Peripheral blood film; field centered on one cell — 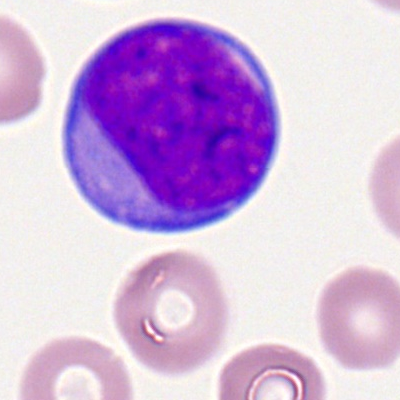

Q: Which cell type is shown here?
A: A myeloid blast.